Bone marrow aspirate smear
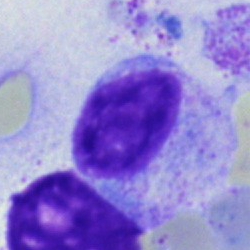

Myelocyte.